Bone marrow aspirate smear: 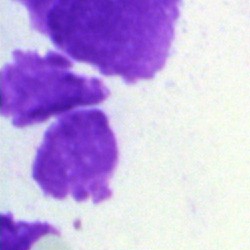 An artefact.